Bone marrow smear. Cell of interest centered in the field: 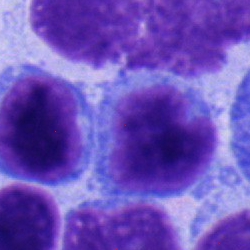Specimen: bone marrow smear.
Cell: lymphocyte.